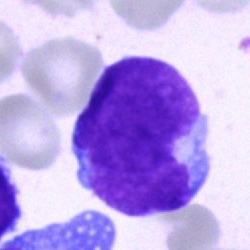Cell at the center identified as a blast.